Bone marrow aspirate smear — 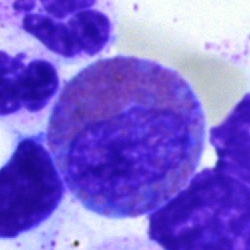The morphological class is eosinophilic granulocyte.